May-Grünwald-Giemsa/Pappenheim stain. Bone marrow aspirate smear:
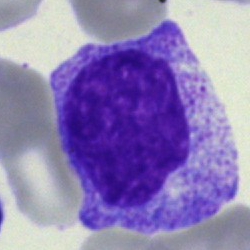Cell at the center identified as a progranulocyte.